Bone marrow smear · Pappenheim-stained.
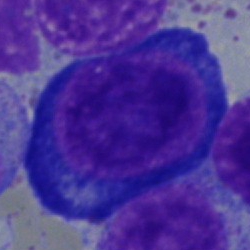 {"cell_type": "proerythroblast", "lineage": "erythroid"}